Bone marrow aspirate smear. Image size 250×250:
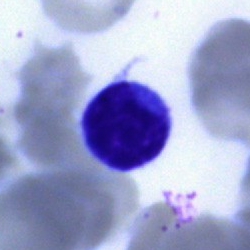

The cell shown is a lymphocyte.